Pappenheim-stained; bone marrow aspirate smear; 250 by 250 pixels: 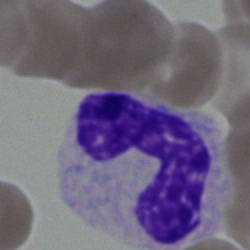

Specimen: bone marrow aspirate smear.
Morphological class: band-form neutrophil.
Lineage: myeloid.